Single-cell crop · 40× oil immersion · bone marrow smear
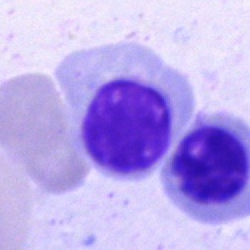

This is a normoblast.